Peripheral blood smear. Single-cell crop. Image size 400×400
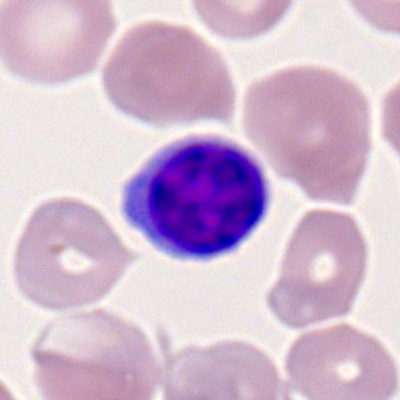The cell shown is a lymphocyte.